250×250 px. Bone marrow aspirate smear: 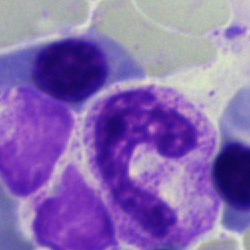 Cell at the center identified as a band neutrophil.